Brightfield microscopy, 40× oil immersion · bone marrow smear.
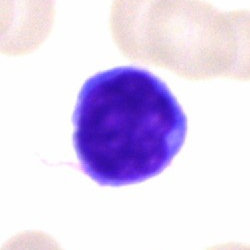 Morphological class = lymphocyte.